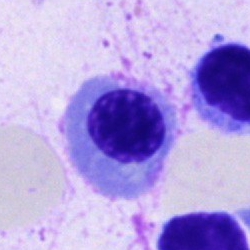

Morphology consistent with a nucleated red blood cell.